Pappenheim-stained. Cell of interest centered in the field. Bone marrow aspirate smear
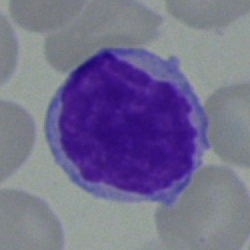
The morphological class is lymphocyte.